Bone marrow smear · MGG-stained · brightfield, 40× oil-immersion objective
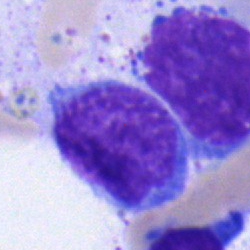

Showing a blast.